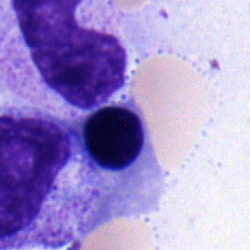

The cell shown is a normoblast.